Bone marrow smear
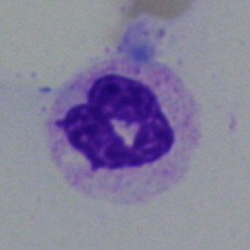
Q: Which cell type is shown here?
A: This is a neutrophil (segmented).